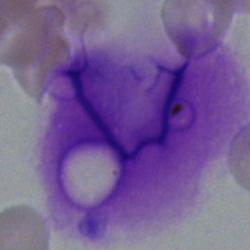Morphological class — artefact.